Bone marrow aspirate smear · May-Grünwald-Giemsa stain · cell of interest centered in the field: 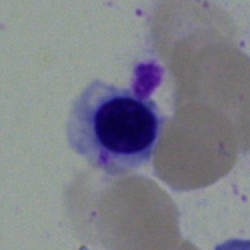 Cell at the center identified as a normoblast.